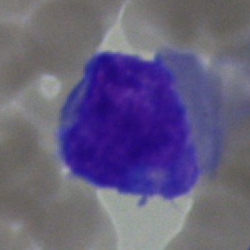 A blast.